Cropped around one cell; 250×250 px; bone marrow smear:
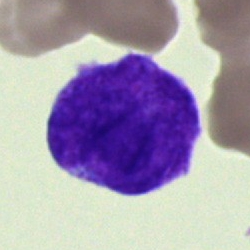

{"cell_type": "blast"}